Bone marrow aspirate smear: 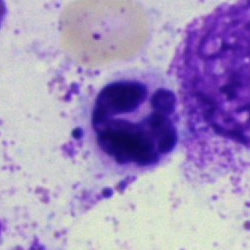

Impression → polymorphonuclear neutrophil.